Bone marrow smear
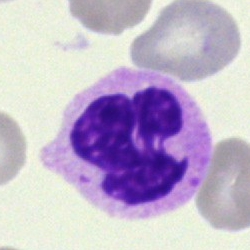
Classification: segmented neutrophil.